Bone marrow smear. May-Grünwald-Giemsa/Pappenheim stain.
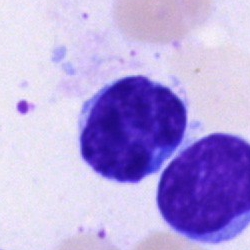

This is a lymphocyte.